250×250 · bone marrow smear
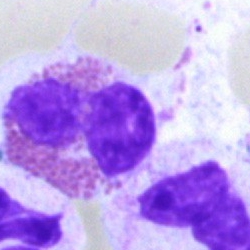An eosinophil.